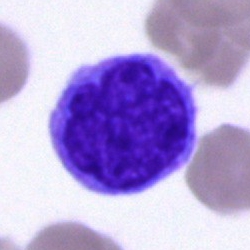

Single-cell crop from a bone marrow smear: blast cell.